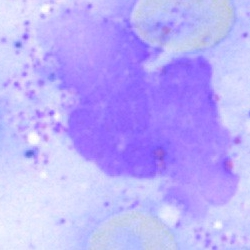 Impression → artefact.